Cropped around one cell. 250×250 px. Bone marrow aspirate smear: 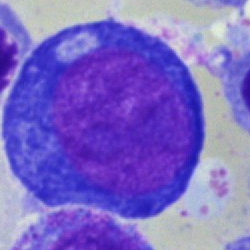A pronormoblast.